Peripheral blood film — 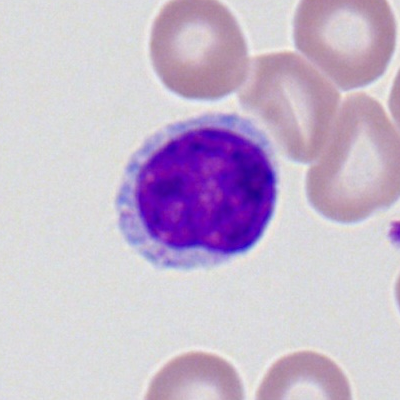

This is a typical lymphocyte.